Bone marrow aspirate smear · May-Grünwald-Giemsa stain.
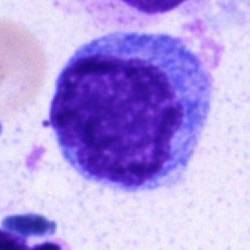

Specimen: bone marrow smear.
Classification: blast.